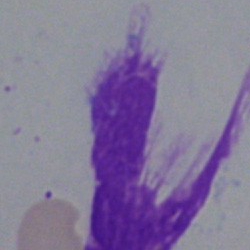

{"cell_type": "artefact"}